Bone marrow aspirate smear:
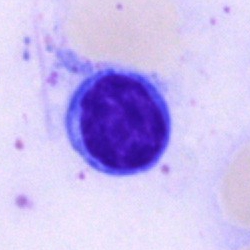 Impression — lymphocyte.